Bone marrow aspirate smear:
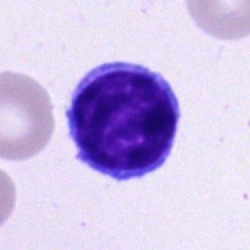

Classification = lymphocyte.